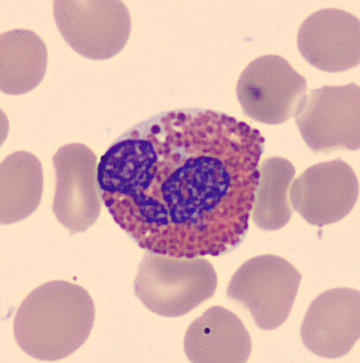
Image: Peripheral blood smear. This is an eosinophilic granulocyte.